Bone marrow aspirate smear. MGG-stained. 250 by 250 pixels:
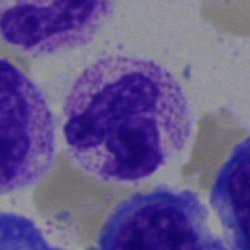Morphology consistent with a segmented neutrophil.